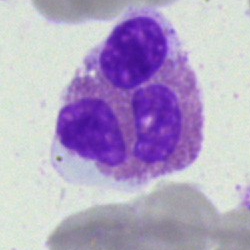
Q: Identify the cell.
A: Eosinophil.